MGG-stained. Bone marrow aspirate smear: 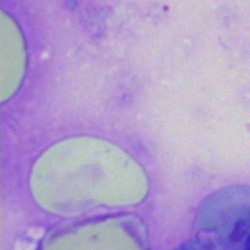 Impression → artifact.